Bone marrow smear. 250×250 px
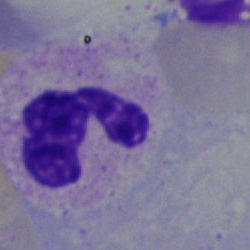
Q: What is the morphological classification of this cell?
A: Polymorphonuclear neutrophil.